Bone marrow aspirate smear: 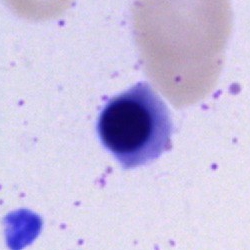 Q: What is shown here?
A: Nucleated red blood cell.